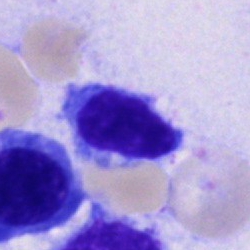 Cell: lymphocyte.